Imaged on a CellaVision DM96 analyser. Peripheral blood film:
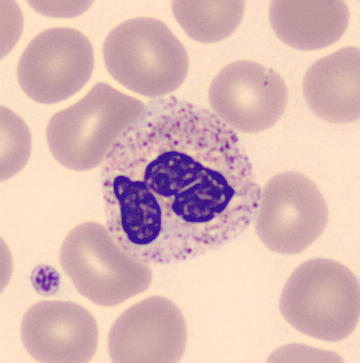

A polymorphonuclear neutrophil.